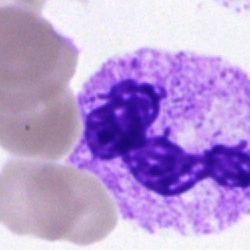Morphological class = segmented neutrophil.